Bone marrow smear: 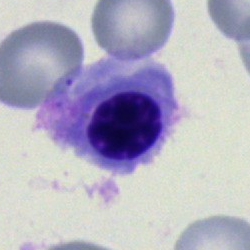

Erythroblast.